Bone marrow smear · 250×250 px · May-Grünwald-Giemsa/Pappenheim stain:
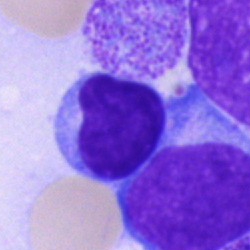 Q: What type of cell is this?
A: It is a lymphocyte.